Bone marrow smear
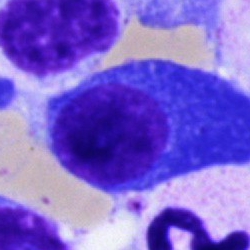

{"cell_type": "plasma cell", "lineage": "lymphoid"}